Brightfield, 40× oil-immersion objective. Bone marrow aspirate smear
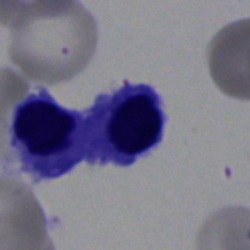
Specimen: bone marrow smear.
Cell type: erythroblast.
Lineage: erythroid.